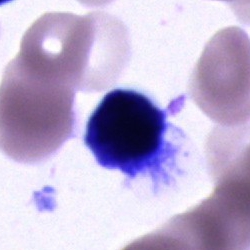 Q: What type of cell is this?
A: This is an unidentifiable cell.